Peripheral blood film:
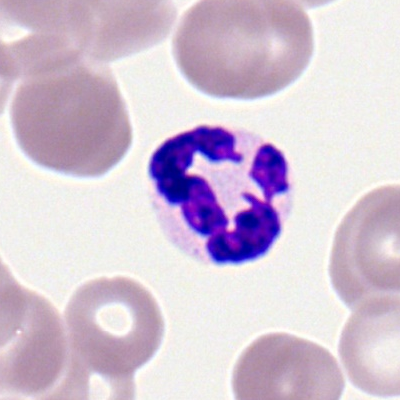

Showing a polymorphonuclear neutrophil.